Bone marrow aspirate smear.
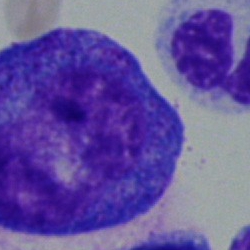
Specimen: bone marrow smear.
Morphological class: promyelocyte.
Lineage: myeloid.